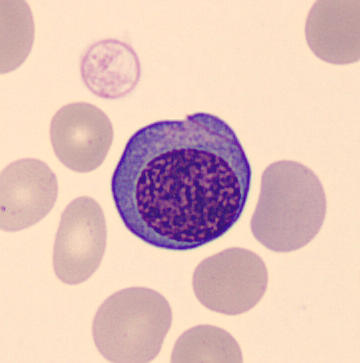 Cell = nucleated red blood cell.
360×363 · peripheral blood smear.